Brightfield, 40× oil-immersion objective. Bone marrow aspirate smear. 250 by 250 pixels.
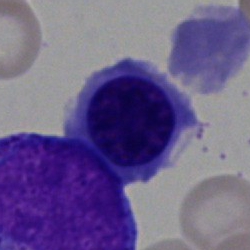Cell: erythroblast.